Bone marrow aspirate smear: 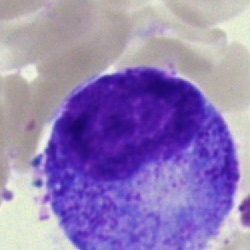Impression → progranulocyte.